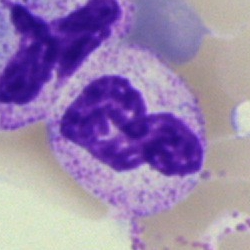Q: What is shown here?
A: This is a segmented neutrophil.